Cell of interest centered in the field. Peripheral blood smear.
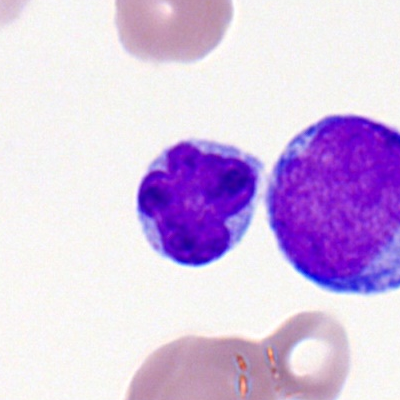

Typical lymphocyte.